Image size 250×250 · 40× oil immersion · bone marrow smear.
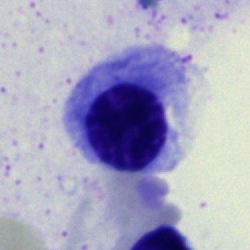Nucleated red cell.